Bone marrow smear:
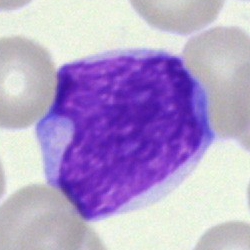
Showing a blast.